Bone marrow aspirate smear. 40× objective, oil immersion.
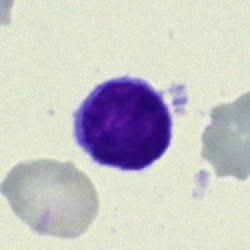
{"cell_type": "lymphocyte", "lineage": "lymphoid"}